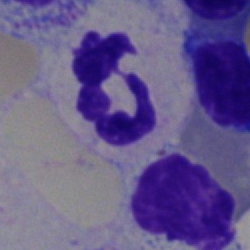 Morphology — segmented neutrophil.